Bone marrow aspirate smear · Pappenheim-stained · cropped around one cell:
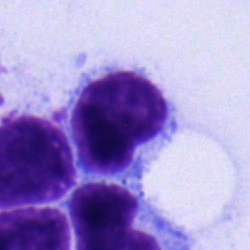Lymphocyte.